40× oil immersion · bone marrow aspirate smear:
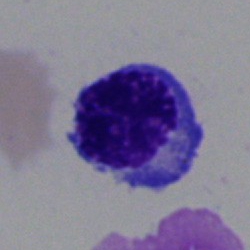

Morphology consistent with a nucleated red cell.